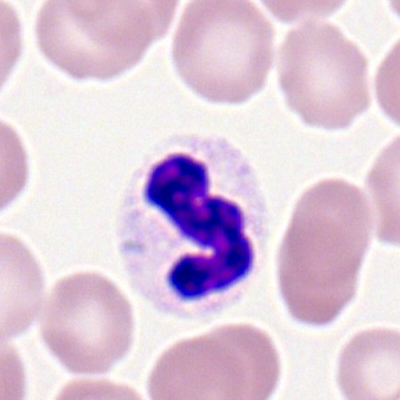
Morphological class: neutrophil (segmented).